Bone marrow smear — 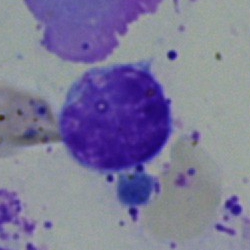Specimen: bone marrow aspirate smear.
Morphological class: lymphocyte.
Lineage: lymphoid.